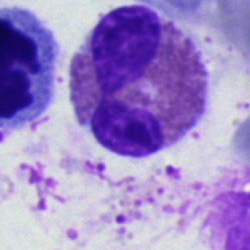
Q: Which cell type is shown here?
A: This is an eosinophil.